40× oil immersion · MGG-stained · bone marrow smear.
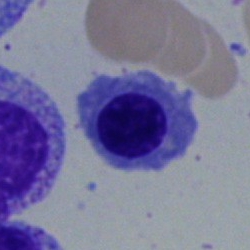
Showing an erythroblast.